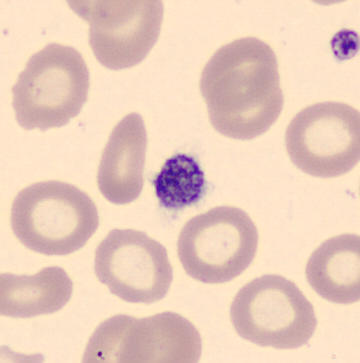
Classification — platelet.